Bone marrow aspirate smear.
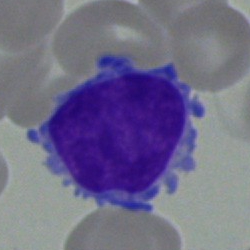The cell shown is a blast.